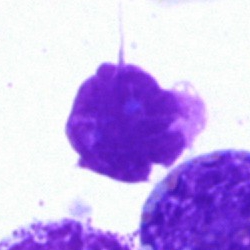

Single-cell crop from a bone marrow smear: artifact.